Field centered on one cell. MGG-stained. Bone marrow smear: 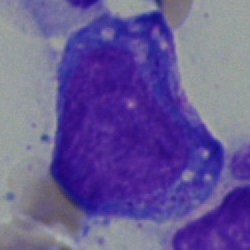Morphology — promyelocyte.